Bone marrow smear — 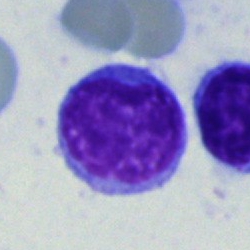
Q: What is the morphological classification of this cell?
A: This is a lymphocyte.